Peripheral blood smear: 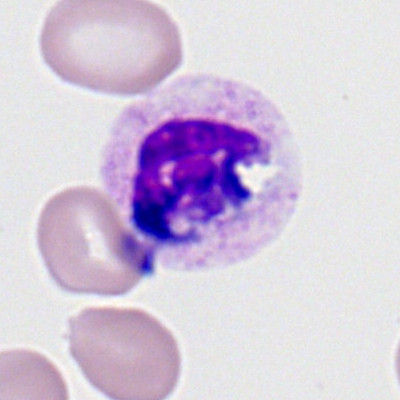
Morphology consistent with a neutrophil (segmented).